MGG-stained · bone marrow aspirate smear: 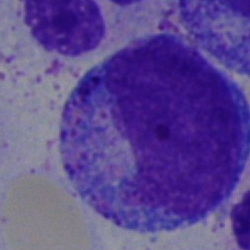 Specimen: bone marrow smear.
Cell: promyelocyte.